Bone marrow smear:
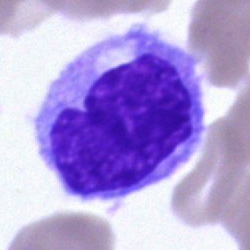 Morphology consistent with a monocyte.